Bone marrow smear · 250×250 px · brightfield microscopy, 40× oil immersion — 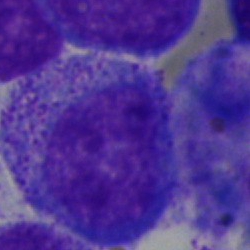

{"cell_type": "promyelocyte"}